Bone marrow aspirate smear.
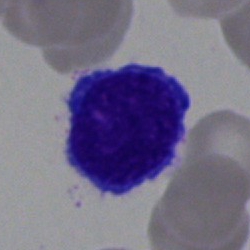

Morphological class — lymphocyte.